Bone marrow aspirate smear: 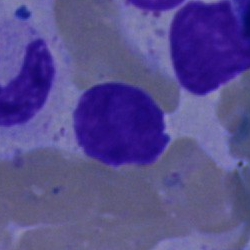
{"cell_type": "lymphocyte", "lineage": "lymphoid"}